100× oil immersion. Field centered on one cell. Peripheral blood smear: 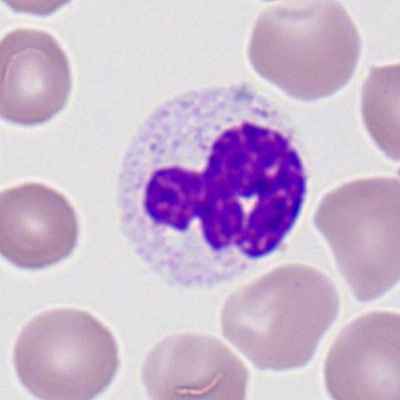
Q: What cell is this?
A: Neutrophil (segmented).